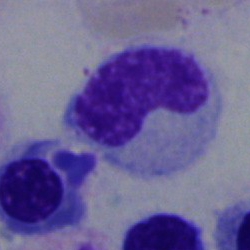

Q: Which cell type is shown here?
A: It is a stab cell.